Image size 250×250. Cropped around one cell. Bone marrow aspirate smear:
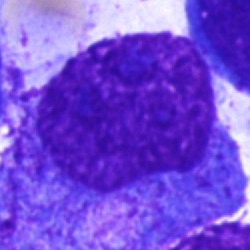 Q: What type of cell is this?
A: It is a promyelocyte.